Bone marrow aspirate smear.
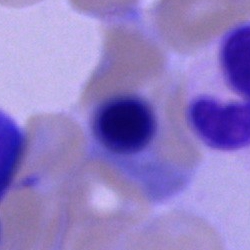The cell shown is a normoblast.